Bone marrow aspirate smear — 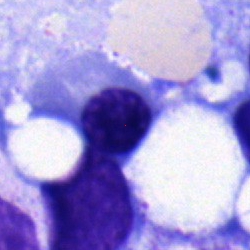This is a nucleated red cell.